MGG-stained · bone marrow aspirate smear · 250×250 px — 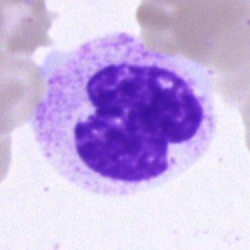

A segmented neutrophil.